Bone marrow aspirate smear — 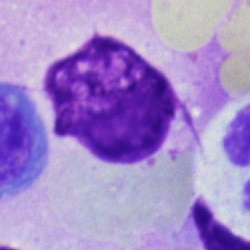The classification is artifact.